Bone marrow aspirate smear: 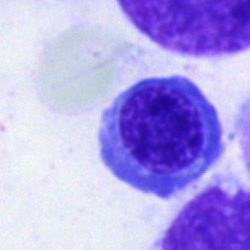

Morphological class — nucleated red blood cell.